Bone marrow aspirate smear
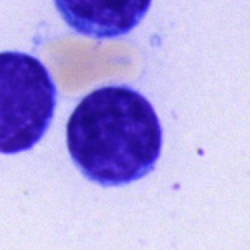Specimen: bone marrow smear.
Cell: lymphocyte.
Lineage: lymphoid.